Cropped around one cell; brightfield microscopy, 40× oil immersion; bone marrow aspirate smear:
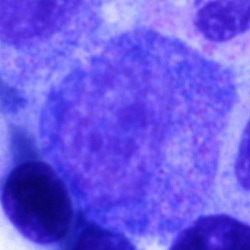Morphology consistent with a promyelocyte.